Bone marrow aspirate smear; 40× objective, oil immersion — 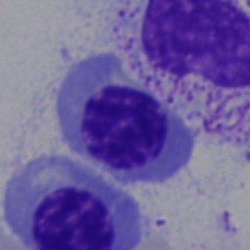 Morphology consistent with a nucleated red blood cell.